Bone marrow aspirate smear
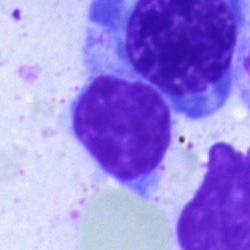
Impression — lymphocyte.